Bone marrow aspirate smear
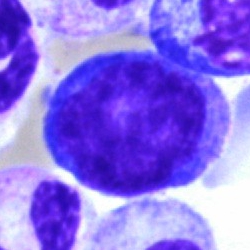Q: What is the morphological classification of this cell?
A: A proerythroblast.